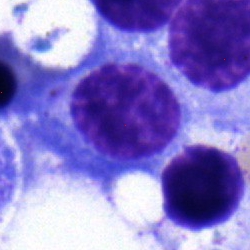
Morphology consistent with a nucleated red blood cell.